Pappenheim-stained · bone marrow aspirate smear · single-cell crop: 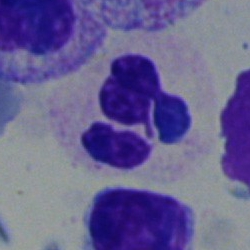
Morphological class = polymorphonuclear neutrophil.